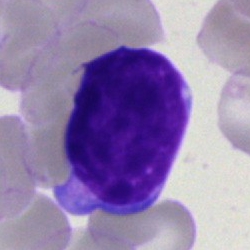

Cell at the center identified as a lymphocyte.